Bone marrow aspirate smear
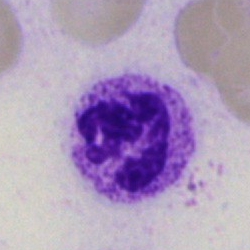 Cell — neutrophil (segmented).